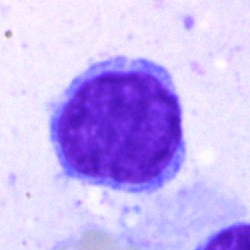
The cell shown is a lymphocyte.